Bone marrow aspirate smear:
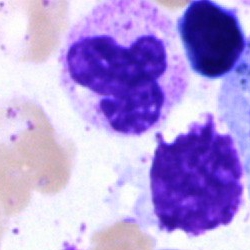

Morphological class = neutrophil (segmented).